250×250 · bone marrow aspirate smear
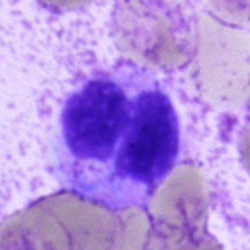

This is a neutrophil (segmented).